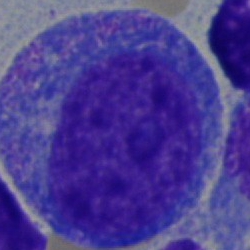

The cell shown is a progranulocyte.